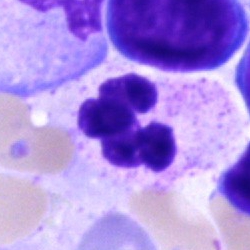Cell type — neutrophil (segmented).